May-Grünwald-Giemsa/Pappenheim stain; bone marrow aspirate smear; 40× oil immersion — 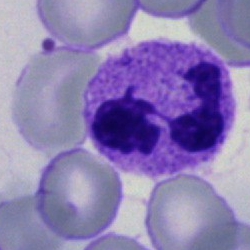This is a neutrophil (segmented).